Bone marrow smear
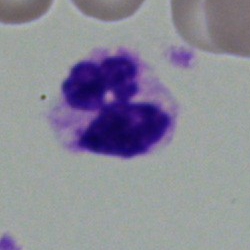
Cell type: segmented neutrophil.